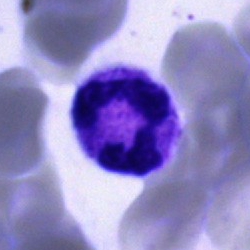

Showing a neutrophil (segmented).